Bone marrow smear — 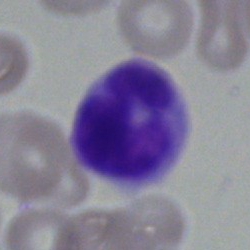 A neutrophil (segmented).